Bone marrow smear; MGG-stained; single-cell crop — 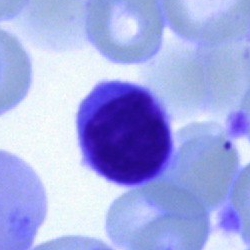The cell shown is a lymphocyte.